Bone marrow aspirate smear
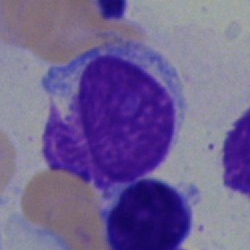
Classification: lymphocyte.